Bone marrow aspirate smear:
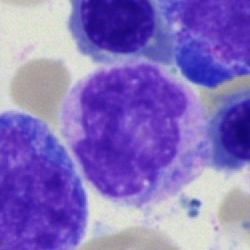
Morphological class = monocyte.